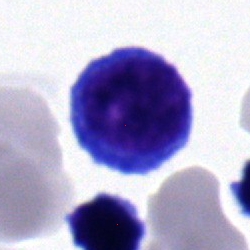 A lymphocyte on a bone marrow smear.